Bone marrow smear.
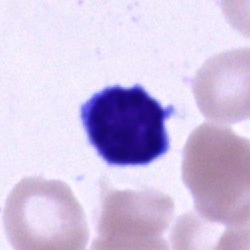

Morphology consistent with a lymphocyte.